Image size 250×250. Bone marrow smear: 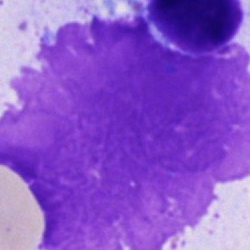

Classification = artifact.